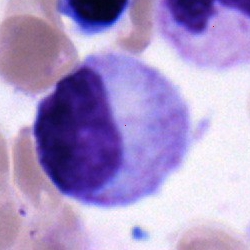 A myelocyte on a bone marrow smear.